Bone marrow smear. Image size 250×250 — 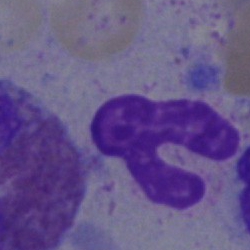

Specimen: bone marrow smear.
Morphological class: polymorphonuclear neutrophil.
Lineage: myeloid.